250 by 250 pixels. Bone marrow smear. Pappenheim-stained
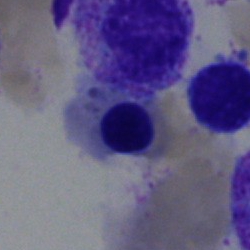
Q: Which cell type is shown here?
A: A nucleated red cell.